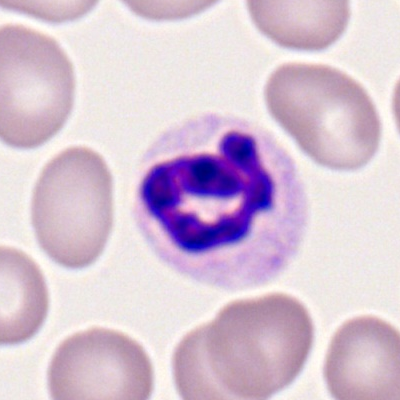Morphology — polymorphonuclear neutrophil.